Brightfield, 40× oil-immersion objective. Bone marrow smear.
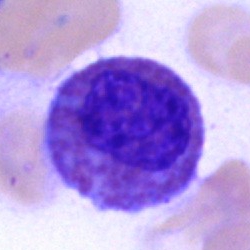

Classification: eosinophilic granulocyte.